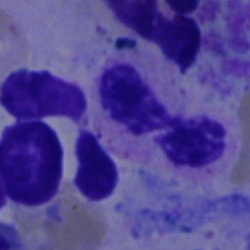

Specimen: bone marrow smear.
Cell: neutrophil (segmented).